Brightfield microscopy, 40× oil immersion. Bone marrow aspirate smear
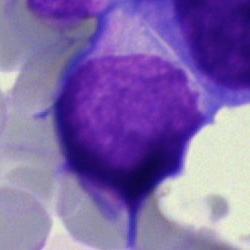
Impression — blast cell.